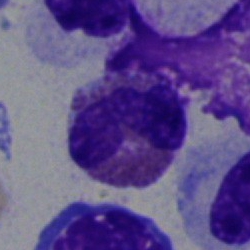

The classification is eosinophilic granulocyte.